Bone marrow smear: 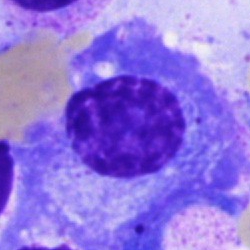 Q: What is shown here?
A: A plasmacyte.